Bone marrow aspirate smear:
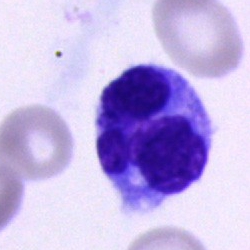Classification — artifact.